Bone marrow aspirate smear: 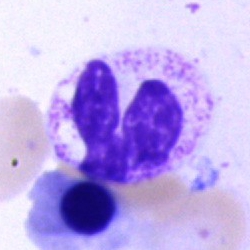Morphological class = neutrophil (segmented).